Peripheral blood smear:
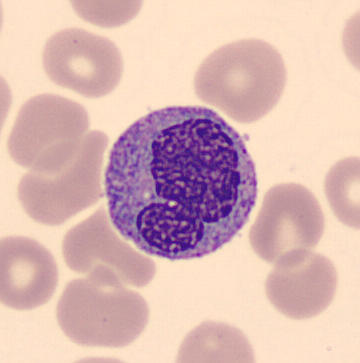

Identified as a monocyte.